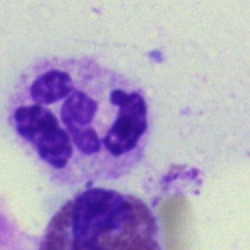

The cell shown is a segmented neutrophil.